Cropped around one cell · bone marrow smear.
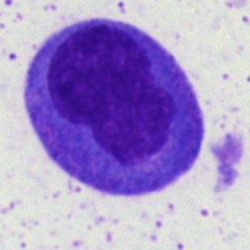

Classification — blast.